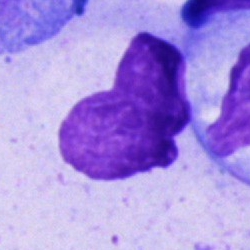

An artifact.